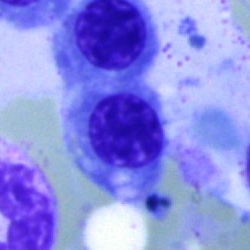
Impression → normoblast.